Image size 250×250 · single-cell crop · bone marrow smear — 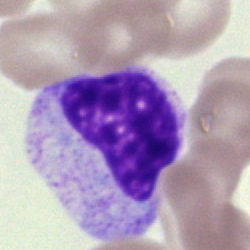

Impression → myelocyte.